Bone marrow smear; field centered on one cell: 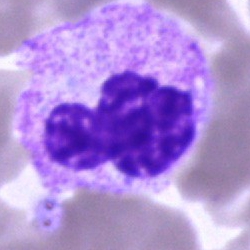

A polymorphonuclear neutrophil.